250×250 · bone marrow smear:
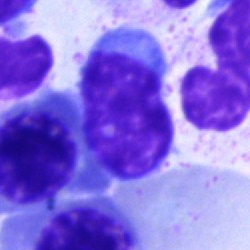
The cell type is lymphocyte.